Bone marrow aspirate smear — 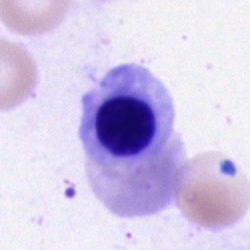
This is a nucleated red blood cell.